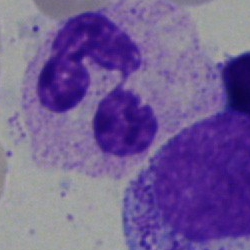
Morphological class: polymorphonuclear neutrophil.